May-Grünwald-Giemsa stain · bone marrow aspirate smear · 40× objective, oil immersion — 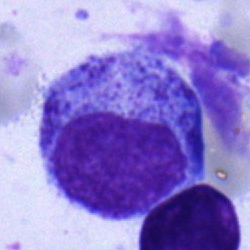

Specimen: bone marrow smear.
Cell: myelocyte.